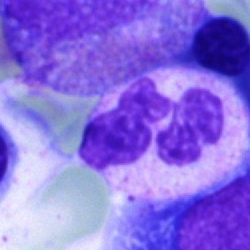 Cell type — neutrophil (segmented).